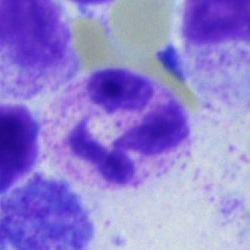 Cell at the center identified as a segmented neutrophil.